Bone marrow smear. Pappenheim-stained. Cropped around one cell:
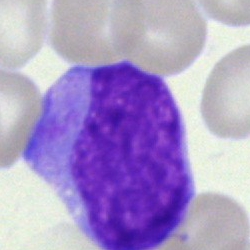

Blast cell.